Romanowsky-type stain. Single-cell crop. Peripheral blood film: 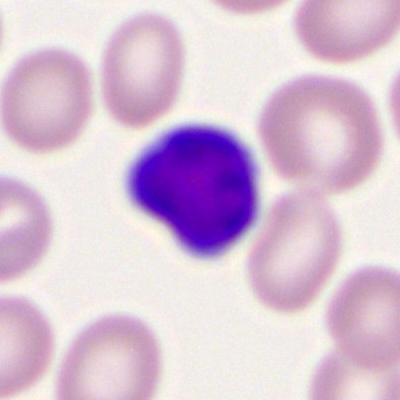Typical lymphocyte.